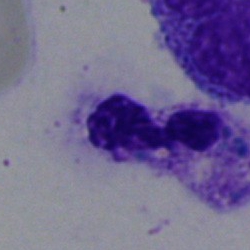

Morphology — neutrophil (segmented).